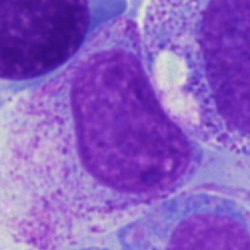

Q: Which cell type is shown here?
A: It is a myelocyte.